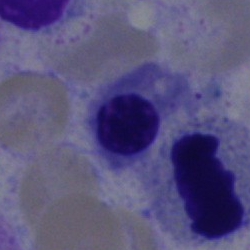
Nucleated red blood cell.